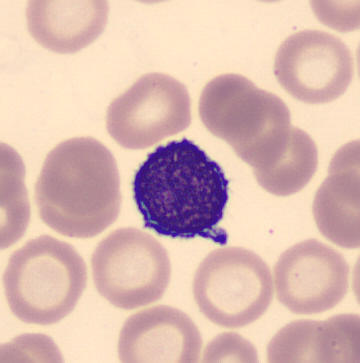This is a lymphocyte.

Preparation: Single-cell crop; peripheral blood smear.